250 by 250 pixels. Bone marrow smear: 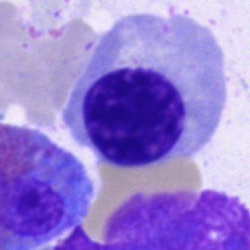
Impression — nucleated red blood cell.